Field centered on one cell; bone marrow smear
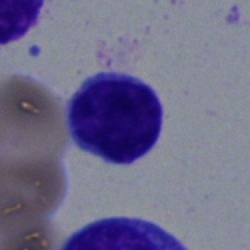
A lymphocyte.